Bone marrow smear — 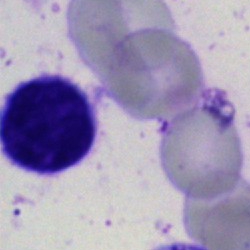 An artifact.